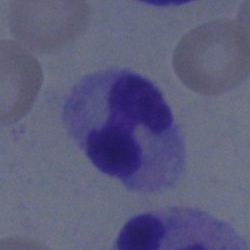Segmented neutrophil.